Bone marrow aspirate smear.
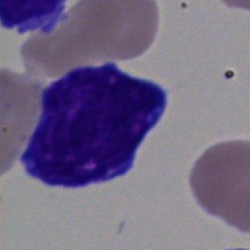

Specimen: bone marrow aspirate smear.
Cell type: blast.